Bone marrow smear
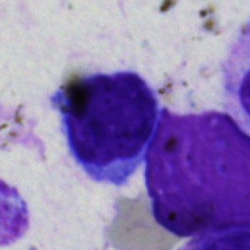

Showing a lymphocyte.